Bone marrow aspirate smear
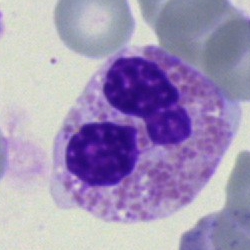

Q: What is the morphological classification of this cell?
A: Polymorphonuclear neutrophil.